May-Grünwald-Giemsa/Pappenheim stain · bone marrow smear:
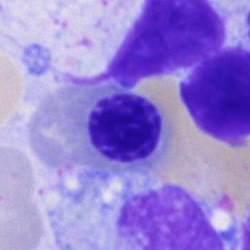

Specimen: bone marrow smear.
Classification: nucleated red blood cell.